250×250 px · bone marrow aspirate smear — 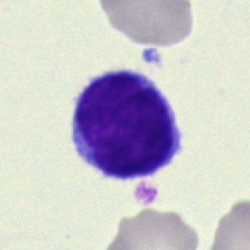
Cell at the center identified as a lymphocyte.